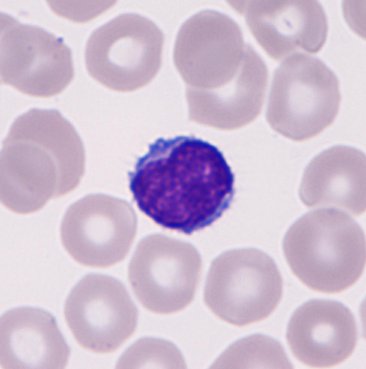
Peripheral blood smear showing a lymphocyte.